40× objective, oil immersion. Bone marrow smear — 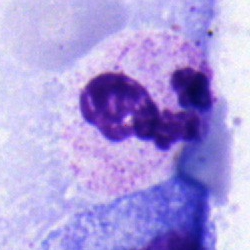Morphology consistent with a neutrophil (segmented).